Bone marrow aspirate smear:
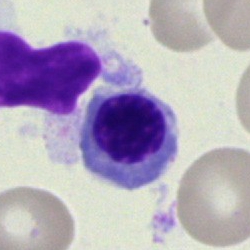
Specimen: bone marrow smear.
Classification: erythroblast.